Single-cell crop · bone marrow aspirate smear.
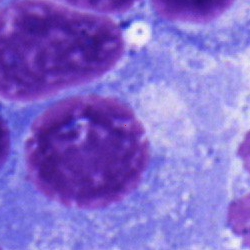

This is a plasma cell.